Bone marrow smear — 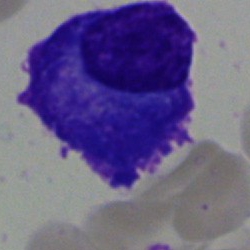Morphology consistent with a plasma cell.